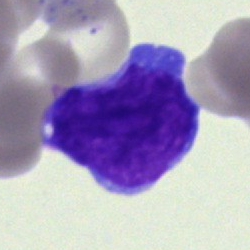
Blast.